Bone marrow aspirate smear: 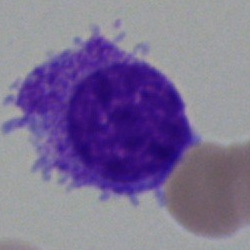
Cell type = artifact.